Bone marrow smear: 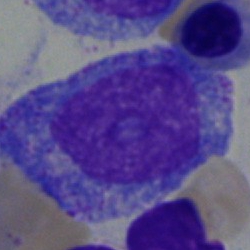Morphology consistent with a promyelocyte.